Pappenheim-stained; bone marrow aspirate smear; 250×250 px
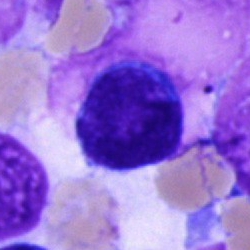
Specimen: bone marrow smear.
Classification: blast cell.